Bone marrow smear:
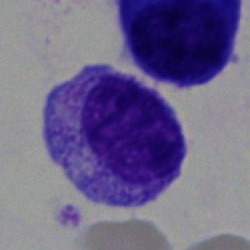The cell shown is a myelocyte.